40× oil immersion. Bone marrow smear. May-Grünwald-Giemsa stain — 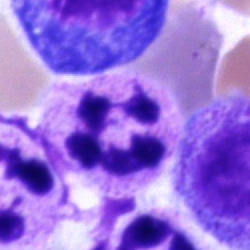Morphology — eosinophil.